Bone marrow aspirate smear.
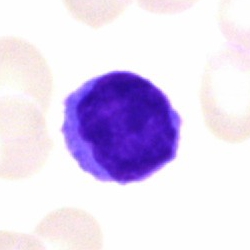
Impression → lymphocyte.